Bone marrow aspirate smear · cell of interest centered in the field: 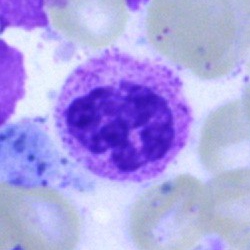
Morphological class — segmented neutrophil.